Bone marrow smear · cropped around one cell: 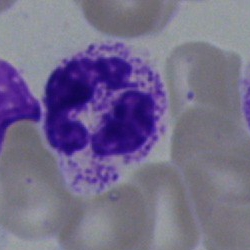

The cell type is polymorphonuclear neutrophil.